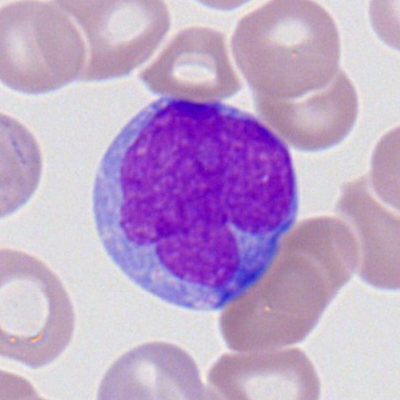 {"cell_type": "myeloblast", "lineage": "myeloid"}